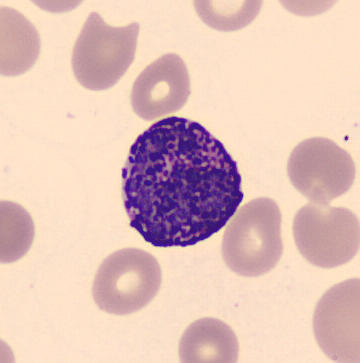
A basophil.